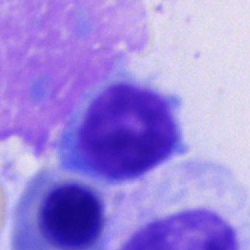
Lymphocyte.